40× oil immersion · bone marrow aspirate smear.
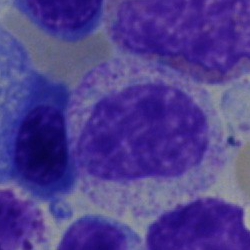{"cell_type": "myelocyte"}